250 by 250 pixels; bone marrow aspirate smear.
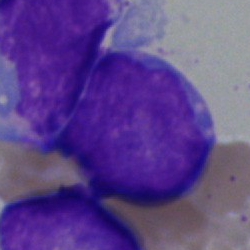
Q: Which cell type is shown here?
A: A blast.